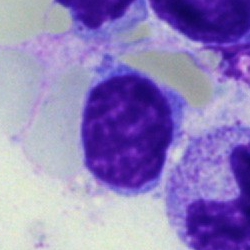

Cell = lymphocyte.